Brightfield microscopy, 40× oil immersion. Bone marrow smear:
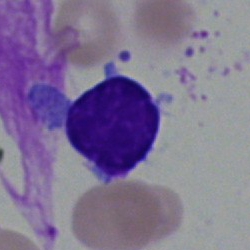

Morphology consistent with a lymphocyte.